Image size 250×250; brightfield, 40× oil-immersion objective; bone marrow smear.
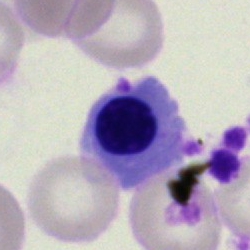

Q: What is the morphological classification of this cell?
A: A nucleated red blood cell.